Peripheral blood smear; 100× objective, oil immersion; Romanowsky-type stain.
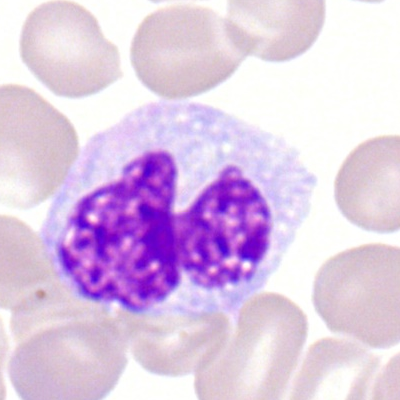
This is a monocyte.